May-Grünwald-Giemsa stain; 250 by 250 pixels; bone marrow aspirate smear:
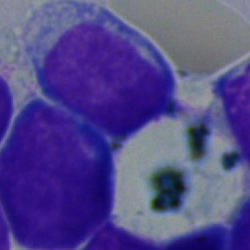

The cell type is blast.